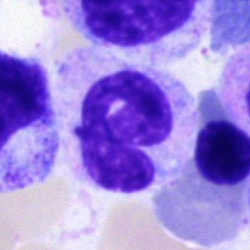
The classification is segmented neutrophil.